Bone marrow aspirate smear; brightfield, 40× oil-immersion objective:
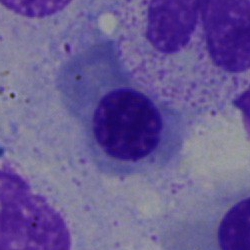 Q: What is the morphological classification of this cell?
A: This is a nucleated red blood cell.